Bone marrow aspirate smear.
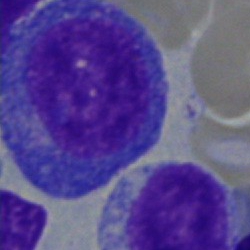
Cell at the center identified as a progranulocyte.